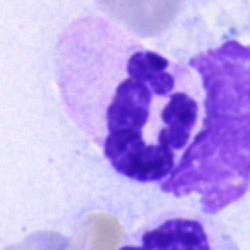 The classification is segmented neutrophil.